Bone marrow aspirate smear — 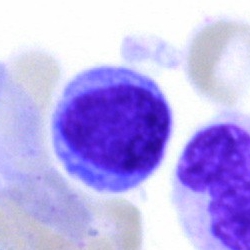

{"cell_type": "lymphocyte", "lineage": "lymphoid"}